Peripheral blood smear · 100× objective, oil immersion: 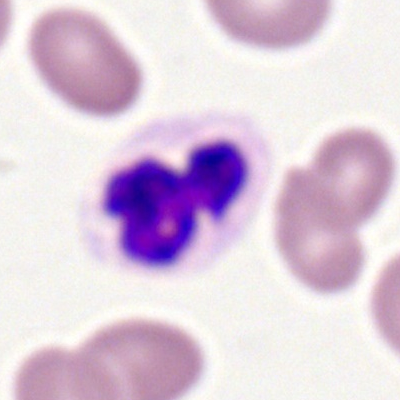

Impression → segmented neutrophil.